Bone marrow aspirate smear; 40× oil immersion — 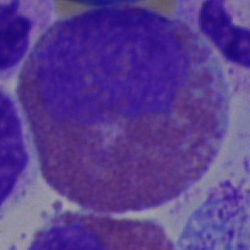 This is an eosinophil.